Bone marrow aspirate smear.
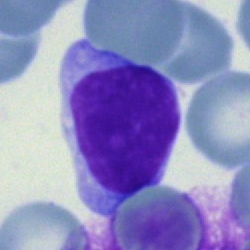

Specimen: bone marrow aspirate smear.
Morphological class: lymphocyte.